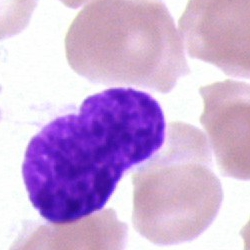
Showing an artefact.